Bone marrow aspirate smear: 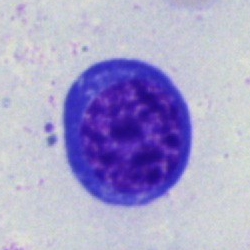Classification = normoblast.